Bone marrow aspirate smear:
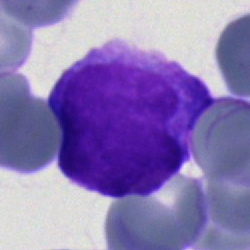 Morphology consistent with a blast.